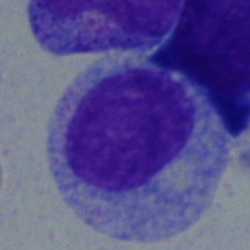Q: What is the morphological classification of this cell?
A: Myelocyte.